Bone marrow aspirate smear · brightfield, 40× oil-immersion objective
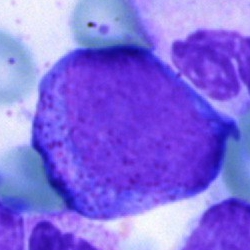
This is a progranulocyte.